Bone marrow smear — 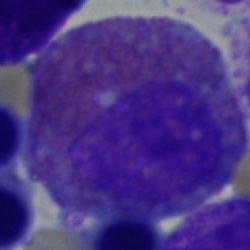
Q: Identify the cell.
A: Eosinophil.